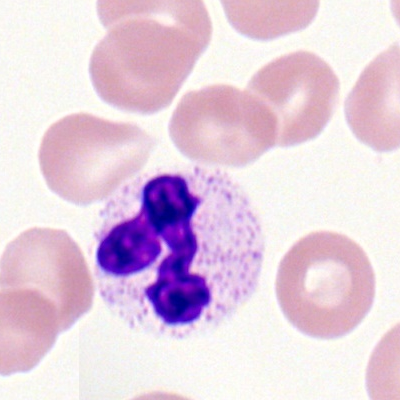 A segmented neutrophil on a peripheral blood smear.